Bone marrow aspirate smear · May-Grünwald-Giemsa/Pappenheim stain
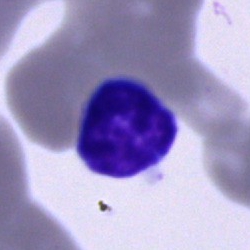This is a lymphocyte.